Peripheral blood film:
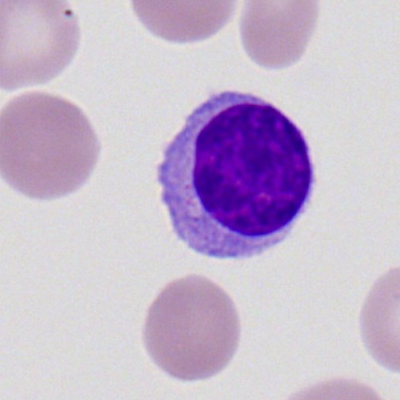

Typical lymphocyte.